MGG-stained; bone marrow smear.
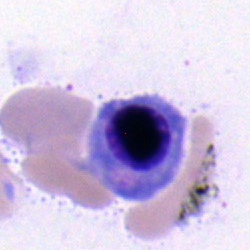
This is a nucleated red cell.